Bone marrow aspirate smear: 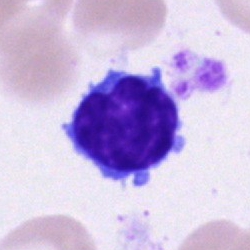Morphology consistent with a lymphocyte.